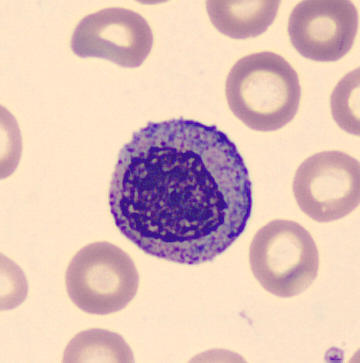Q: What cell is this?
A: This is a myelocyte.
Acquisition: Peripheral blood smear.